Bone marrow aspirate smear.
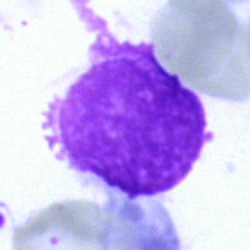Classification — artifact.